Bone marrow smear: 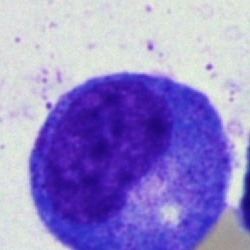Cell at the center identified as a progranulocyte.